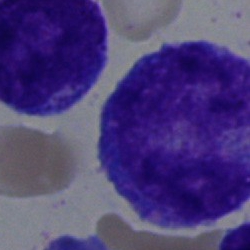 A promyelocyte.